May-Grünwald-Giemsa/Pappenheim stain · bone marrow smear.
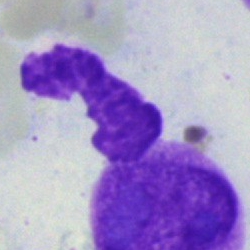
Segmented neutrophil.